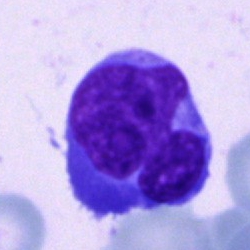 The cell shown is a blast.